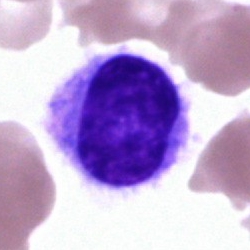
The morphological class is hairy cell.